Bone marrow smear. 40× oil immersion:
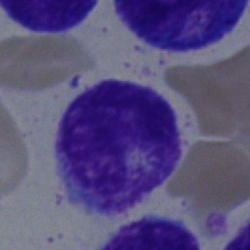

Showing a metamyelocyte.